Bone marrow aspirate smear: 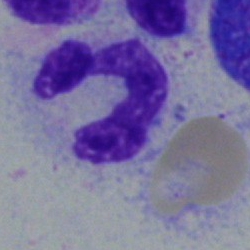 The cell shown is a neutrophil (segmented).